Bone marrow aspirate smear.
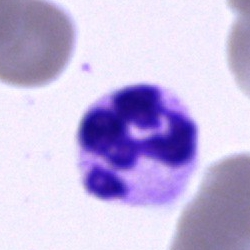
Cell type: segmented neutrophil.